Bone marrow aspirate smear · field centered on one cell · May-Grünwald-Giemsa/Pappenheim stain
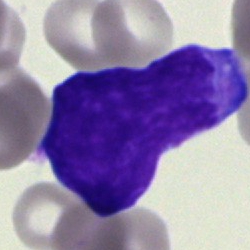Blast.